Bone marrow aspirate smear:
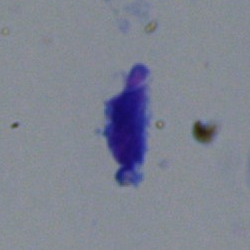Artifact.